Bone marrow smear
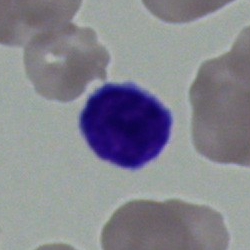 The cell shown is a lymphocyte.